Brightfield microscopy, 40× oil immersion. 250 by 250 pixels. Bone marrow smear.
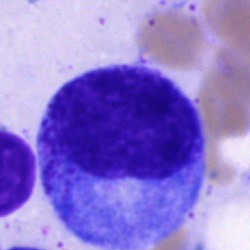

Specimen: bone marrow aspirate smear.
Cell: progranulocyte.
Lineage: myeloid.